Bone marrow smear; Pappenheim-stained
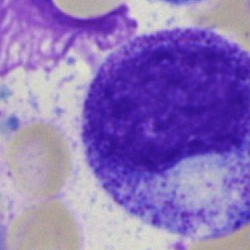

Cell at the center identified as a promyelocyte.